Bone marrow aspirate smear: 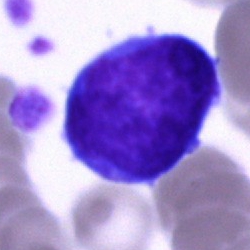

This is a blast cell.